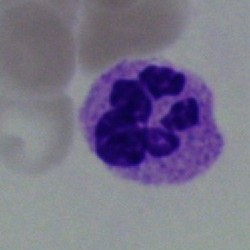 Q: Identify the cell.
A: This is a neutrophil (segmented).